Peripheral blood film — 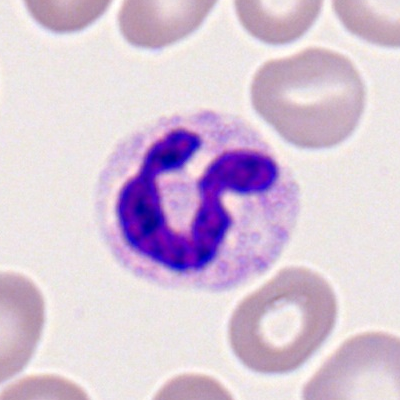 This is a neutrophil (segmented).